Brightfield, 40× oil-immersion objective · bone marrow smear · May-Grünwald-Giemsa/Pappenheim stain: 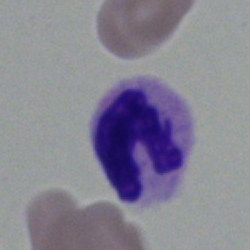 Morphological class = polymorphonuclear neutrophil.